Brightfield microscopy, 40× oil immersion; bone marrow smear: 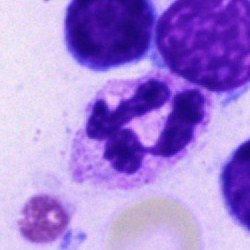
The cell shown is a neutrophil (segmented).